Bone marrow smear — 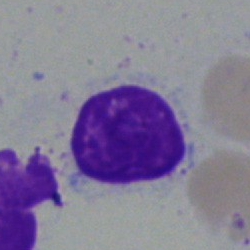Impression — lymphocyte.